Bone marrow smear: 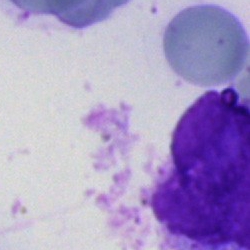 An artifact.